May-Grünwald-Giemsa stain · bone marrow smear
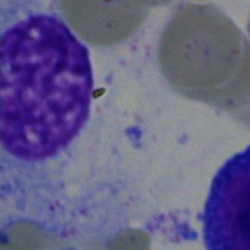
An artifact.